Bone marrow smear · 250×250: 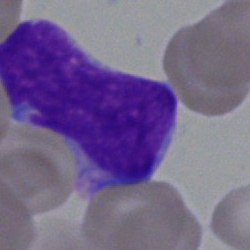

Q: What is shown here?
A: It is a blast.